MGG-stained. Bone marrow smear — 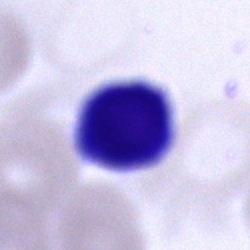
{"cell_type": "lymphocyte", "lineage": "lymphoid"}